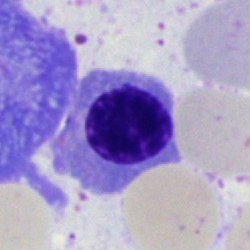Morphology → nucleated red blood cell.